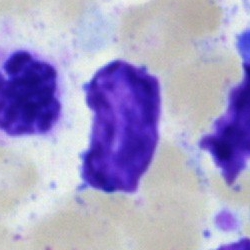
An artifact on a bone marrow smear.